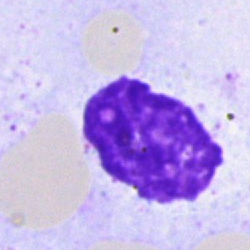
Bone marrow aspirate smear, cell at the center — artefact.